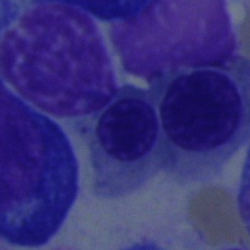
Q: What is shown here?
A: This is a nucleated red cell.